Bone marrow smear
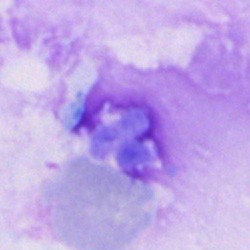
Q: What is shown here?
A: It is an artefact.